Peripheral blood film. Romanowsky-stained. Brightfield, 100× oil-immersion objective — 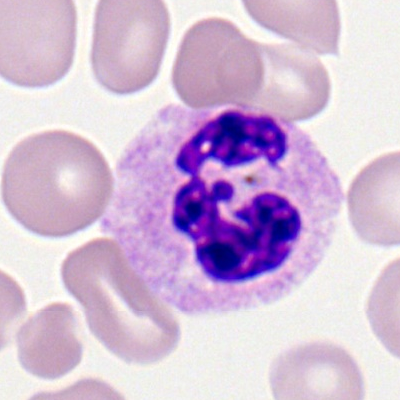
Specimen: peripheral blood smear.
Cell type: segmented neutrophil.